May-Grünwald-Giemsa/Pappenheim stain; bone marrow aspirate smear: 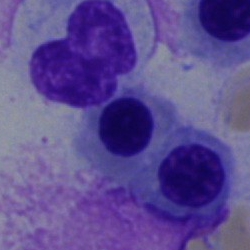 Q: What cell is this?
A: This is a nucleated red blood cell.